Bone marrow aspirate smear — 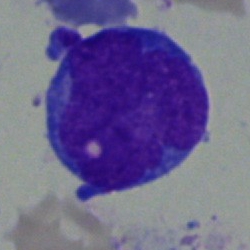

Morphology consistent with a blast.